Peripheral blood smear.
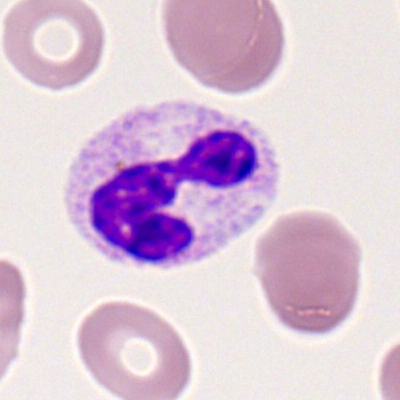
This is a polymorphonuclear neutrophil.